40× objective, oil immersion · bone marrow aspirate smear — 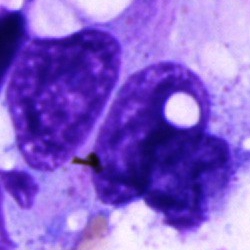Morphology → artifact.